250 by 250 pixels · bone marrow smear
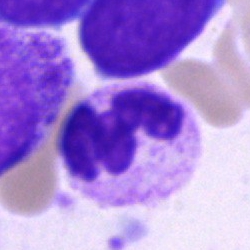
Cell = neutrophil (segmented).